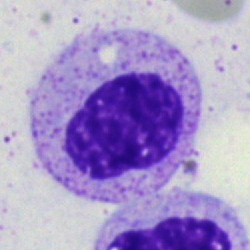

Q: What is shown here?
A: Myelocyte.